Brightfield, 40× oil-immersion objective. Bone marrow aspirate smear.
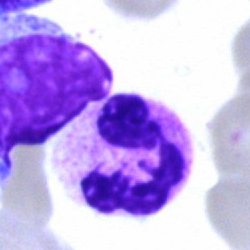 Classification — polymorphonuclear neutrophil.